Field centered on one cell; bone marrow smear; brightfield, 40× oil-immersion objective:
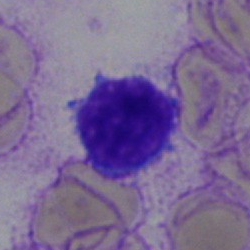

Morphology — lymphocyte.